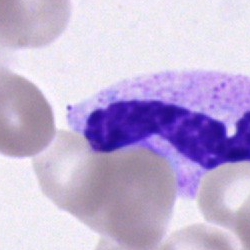

A segmented neutrophil on a bone marrow smear.